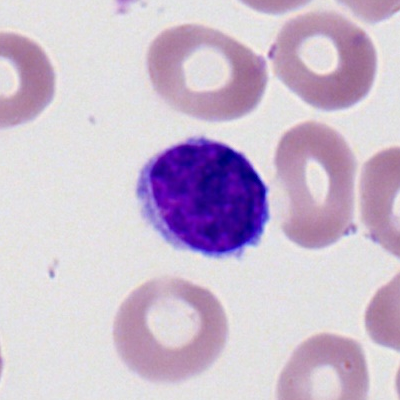The cell shown is a lymphocyte.